Bone marrow aspirate smear
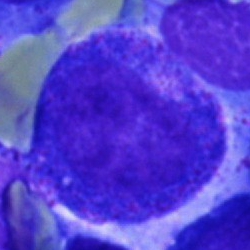Q: Identify the cell.
A: Promyelocyte.